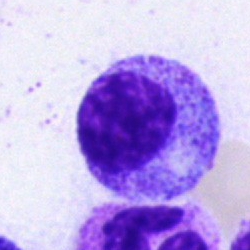 Q: Identify the cell.
A: This is a myelocyte.